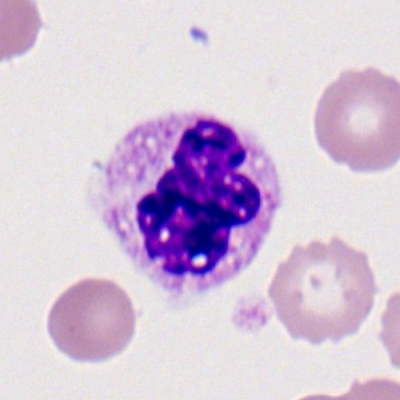Specimen: peripheral blood smear.
Morphological class: polymorphonuclear neutrophil.
Lineage: myeloid.